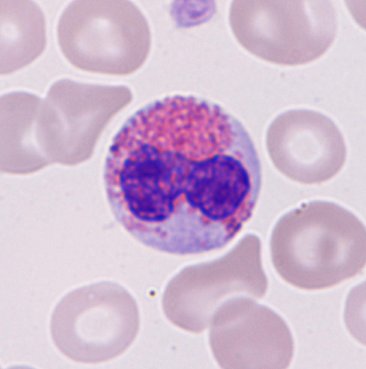

Impression — eosinophilic granulocyte.